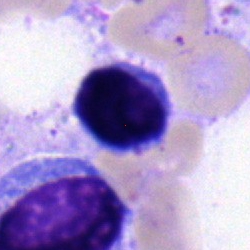 Q: What is the morphological classification of this cell?
A: Lymphocyte.